Bone marrow smear. MGG-stained. Brightfield, 40× oil-immersion objective — 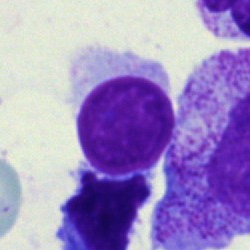
Morphological class = unidentifiable cell.